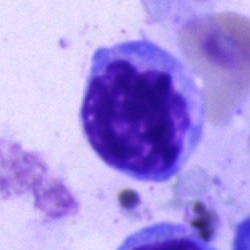Cell: erythroblast.